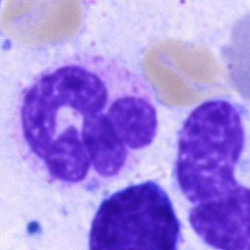

Q: What is shown here?
A: A segmented neutrophil.